Bone marrow smear.
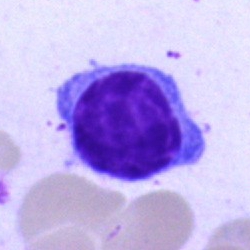

A plasma cell.